May-Grünwald-Giemsa stain; bone marrow smear; 250 by 250 pixels
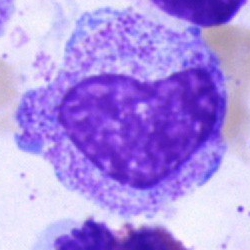A promyelocyte.